Bone marrow aspirate smear. 250×250 px. MGG-stained — 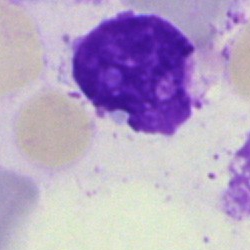 The cell shown is an artifact.